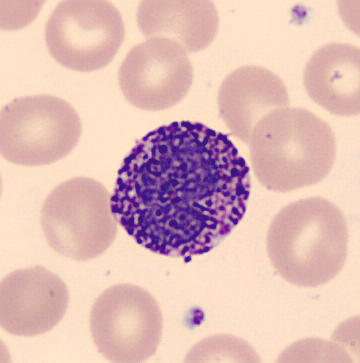
Showing a basophil.